Bone marrow aspirate smear. 40× objective, oil immersion — 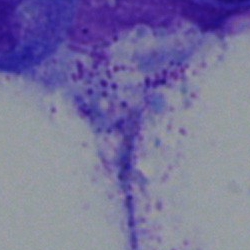

Cell: artefact.